May-Grünwald-Giemsa stain · single-cell crop · bone marrow aspirate smear — 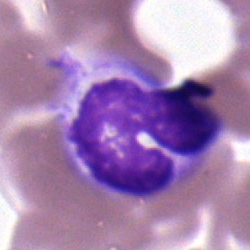
Specimen: bone marrow aspirate smear.
Cell type: band-form neutrophil.